Bone marrow aspirate smear; 40× oil immersion; single-cell crop — 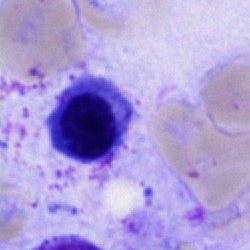 The cell type is normoblast.